Peripheral blood smear.
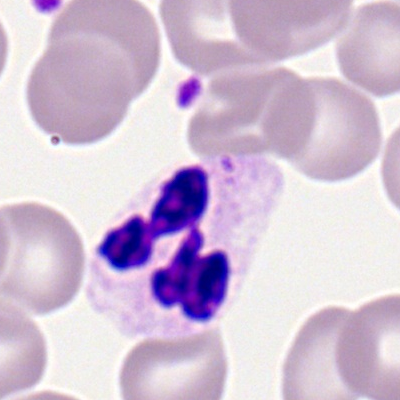
Impression → segmented neutrophil.